Bone marrow aspirate smear; 250 by 250 pixels:
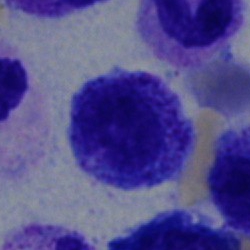

Specimen: bone marrow aspirate smear.
Morphological class: myelocyte.
Lineage: myeloid.